Peripheral blood film · 400×400:
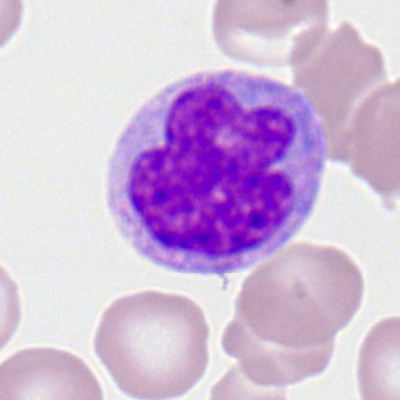 Cell = monocyte.